Bone marrow smear — 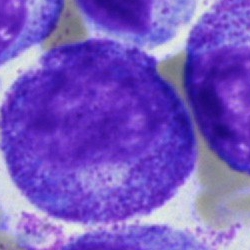
The cell is promyelocyte.